Bone marrow smear — 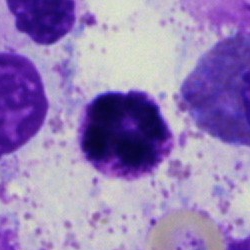

Cell at the center identified as a basophilic granulocyte.